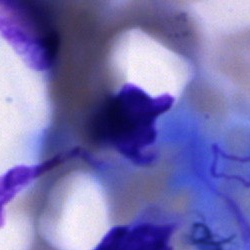 The morphological class is artifact.